Bone marrow smear — 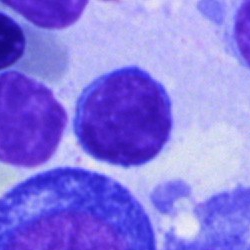Cell at the center identified as a lymphocyte.